Bone marrow smear · image size 250×250:
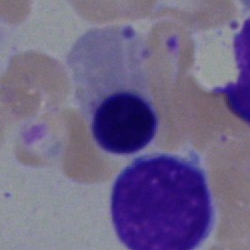

Morphology — nucleated red cell.